Bone marrow smear — 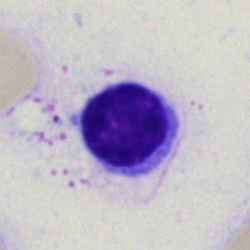Specimen: bone marrow aspirate smear.
Morphological class: lymphocyte.